MGG-stained. Bone marrow aspirate smear — 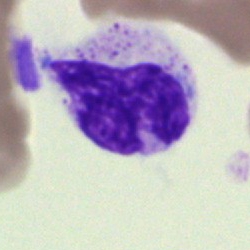
A polymorphonuclear neutrophil.